Bone marrow smear · brightfield, 40× oil-immersion objective · 250 by 250 pixels — 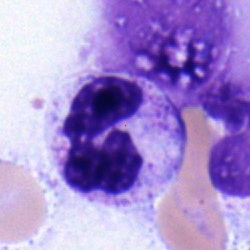A segmented neutrophil.